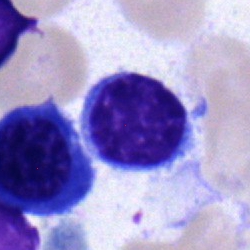
Bone marrow aspirate smear, cell at the center — lymphocyte.